Bone marrow aspirate smear:
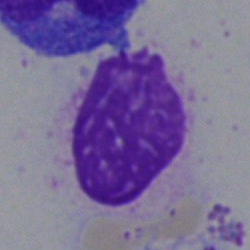

Morphology consistent with an artifact.